Bone marrow smear. MGG-stained — 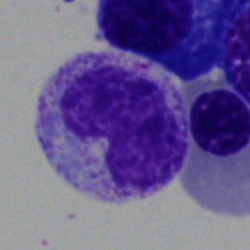

Q: What type of cell is this?
A: This is a band neutrophil.